Bone marrow smear.
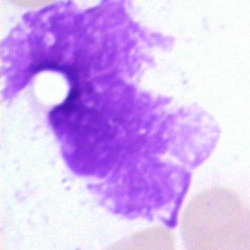

Cell at the center identified as an artifact.